Bone marrow smear.
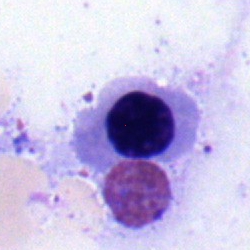

Impression — nucleated red blood cell.